Bone marrow smear
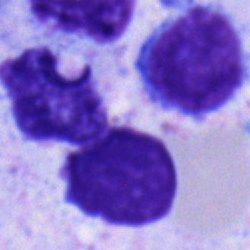Cell at the center identified as a lymphocyte.